Bone marrow smear. Pappenheim-stained.
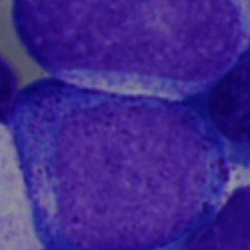

Classification — progranulocyte.